Bone marrow smear. MGG-stained. 250 by 250 pixels: 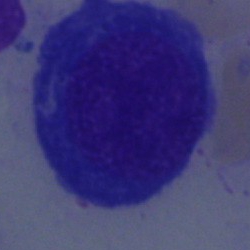
Showing a proerythroblast.